Peripheral blood smear · 100× oil immersion, 14.14 px/µm: 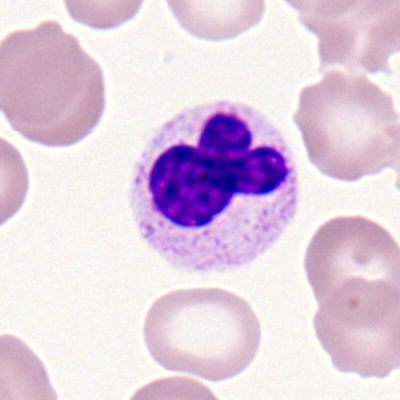Cell type: neutrophil (segmented).